Pappenheim-stained. Bone marrow smear: 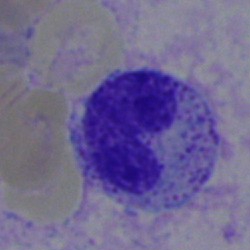
The morphological class is stab cell.